May-Grünwald-Giemsa/Pappenheim stain; bone marrow aspirate smear — 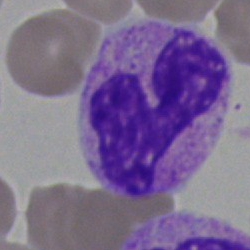
Q: Identify the cell.
A: This is a neutrophil (segmented).